40× oil immersion. Bone marrow aspirate smear: 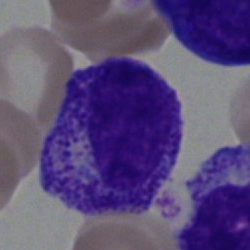Cell = myelocyte.